Bone marrow aspirate smear:
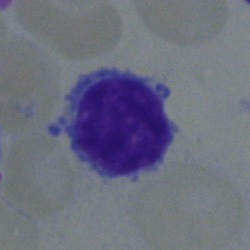Showing a lymphocyte.